Bone marrow aspirate smear: 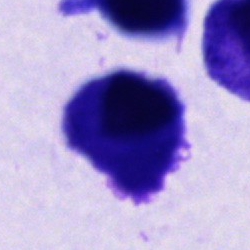
Impression → unidentifiable cell.